Bone marrow smear — 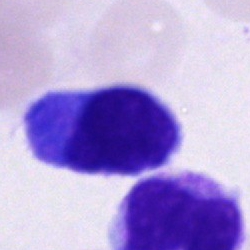
Morphological class = unidentifiable cell.